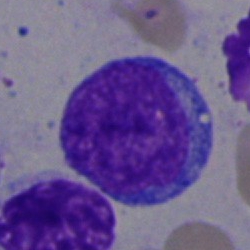 Classification: blast.